Bone marrow smear. Pappenheim-stained. Single-cell crop — 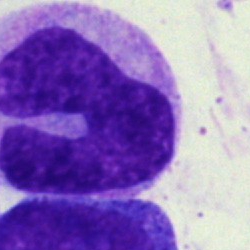

Cell at the center identified as a monocyte.